250×250 px; bone marrow aspirate smear — 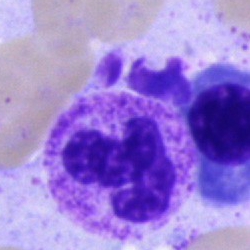

Cell = polymorphonuclear neutrophil.